Bone marrow aspirate smear
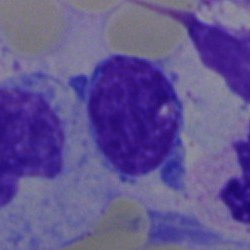
Specimen: bone marrow smear.
Cell: lymphocyte.
Lineage: lymphoid.